Bone marrow aspirate smear. Single-cell crop. May-Grünwald-Giemsa/Pappenheim stain: 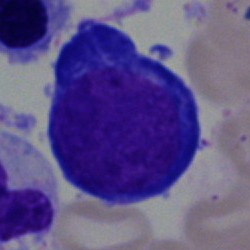Morphology → pronormoblast.